250×250 · bone marrow smear:
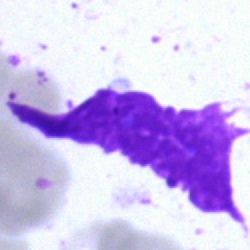
Morphology — artefact.